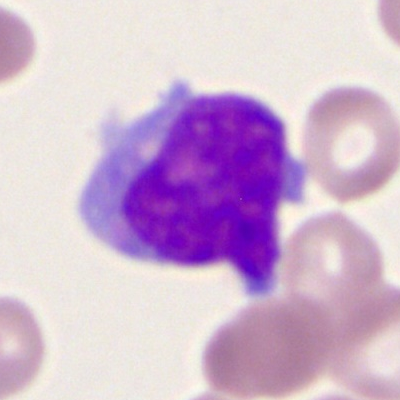 Morphology → monocyte.